Bone marrow aspirate smear:
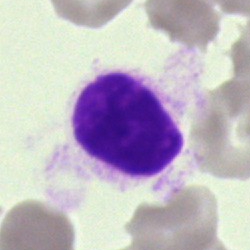 Specimen: bone marrow aspirate smear.
Cell type: artefact.